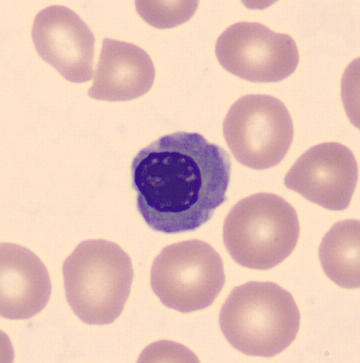

Identified as a nucleated red blood cell.